400 by 400 pixels · peripheral blood film · cell of interest centered in the field
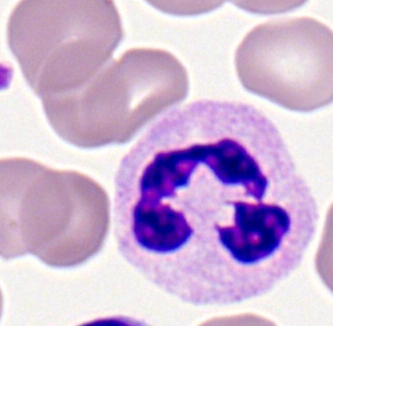 Cell = polymorphonuclear neutrophil.